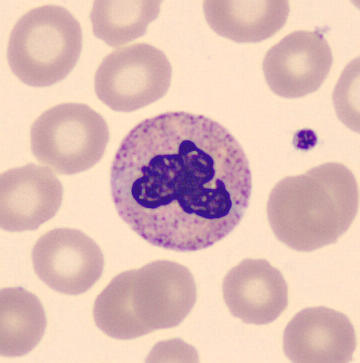

Image: May-Grünwald-Giemsa-stained. Specimen: peripheral blood film.
Morphological class: neutrophil (segmented).